MGG-stained · 250 by 250 pixels · bone marrow smear.
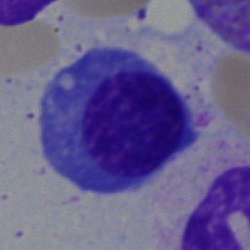

Q: Identify the cell.
A: Nucleated red blood cell.